Bone marrow smear: 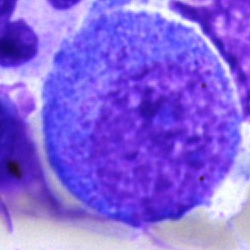

Specimen: bone marrow aspirate smear.
Cell: progranulocyte.